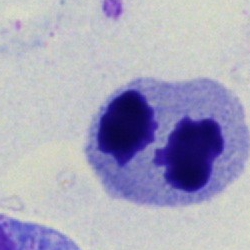

Cell type: artifact.